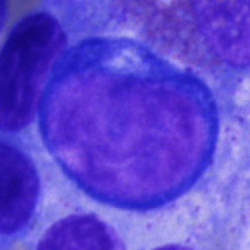
Impression → proerythroblast.